Bone marrow aspirate smear — 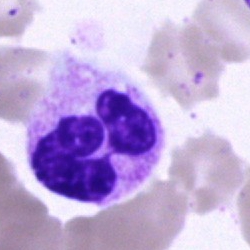Classification — polymorphonuclear neutrophil.